Bone marrow smear:
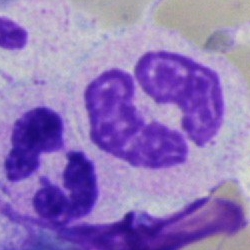{"cell_type": "neutrophil (segmented)", "lineage": "myeloid"}